Peripheral blood film.
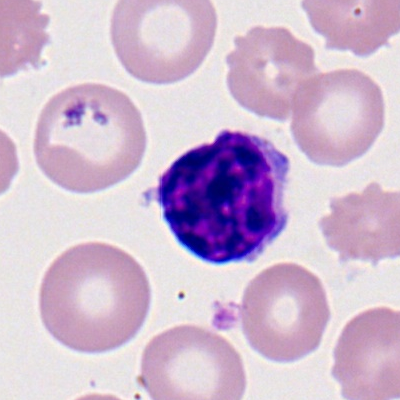
This is a typical lymphocyte.